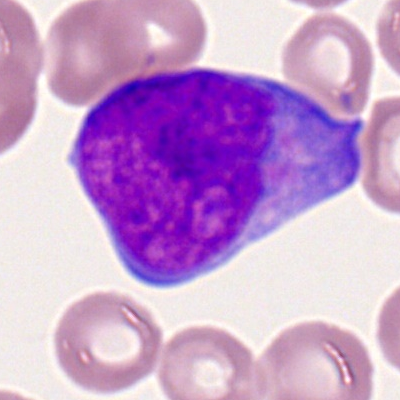

Cell type = myeloid blast.